Cell of interest centered in the field; MGG-stained; bone marrow smear.
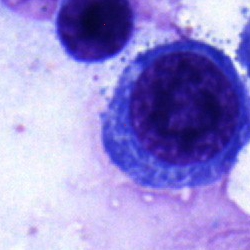Q: What cell is this?
A: This is a nucleated red blood cell.